Bone marrow aspirate smear
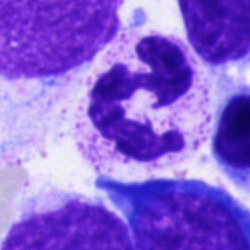
The cell is polymorphonuclear neutrophil.